Bone marrow smear; image size 250×250: 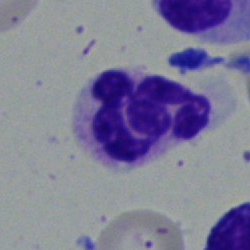 This is a neutrophil (segmented).